Bone marrow smear; 250×250: 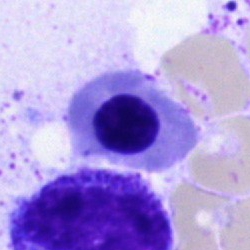
Q: Which cell type is shown here?
A: A nucleated red cell.